May-Grünwald-Giemsa/Pappenheim stain. Bone marrow smear. Single-cell crop.
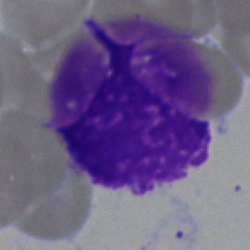
Morphological class: artefact.